Bone marrow aspirate smear.
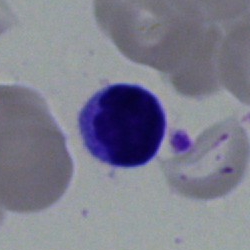

Morphology consistent with a lymphocyte.